Bone marrow aspirate smear — 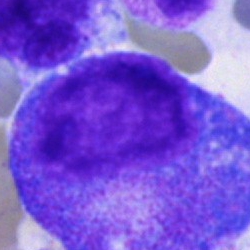 Morphological class = promyelocyte.